Bone marrow smear.
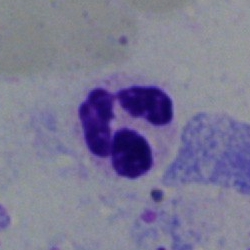
{"cell_type": "polymorphonuclear neutrophil"}